Bone marrow aspirate smear.
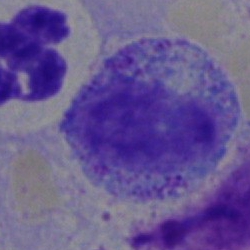
Showing a myelocyte.